Single-cell crop; bone marrow aspirate smear; 250×250 px:
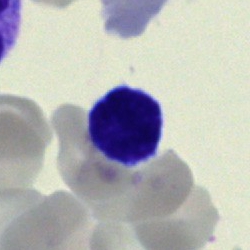 Morphology consistent with a lymphocyte.